Bone marrow aspirate smear.
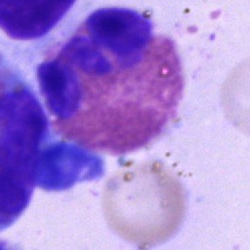
Classification: eosinophil.